Cell of interest centered in the field · bone marrow smear
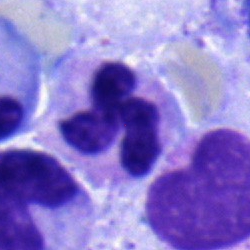 Q: What is shown here?
A: It is a neutrophil (segmented).